Bone marrow aspirate smear:
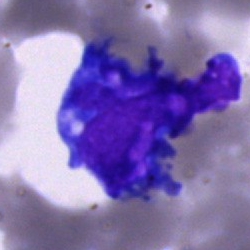 A blast.